Bone marrow aspirate smear. 250×250. 40× oil immersion — 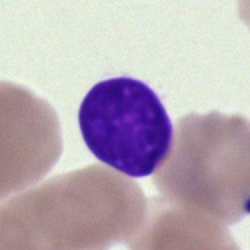

Cell at the center identified as an artifact.